250×250 px; bone marrow aspirate smear; May-Grünwald-Giemsa stain
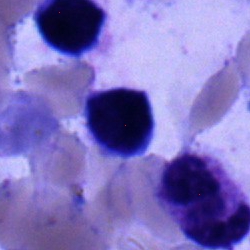 The cell type is lymphocyte.